Bone marrow aspirate smear · brightfield microscopy, 40× oil immersion:
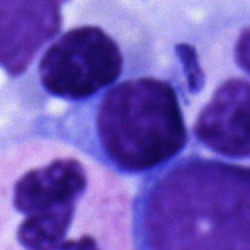 {"cell_type": "lymphocyte"}